100× objective, oil immersion; Romanowsky-type stain; peripheral blood smear
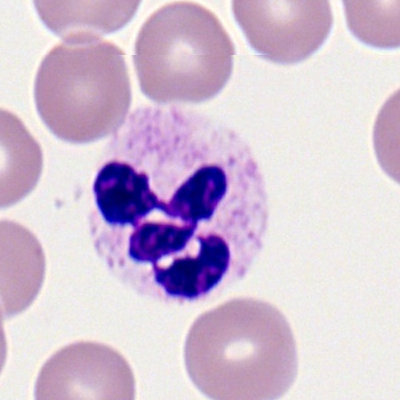
Impression → segmented neutrophil.